Cell of interest centered in the field · bone marrow aspirate smear:
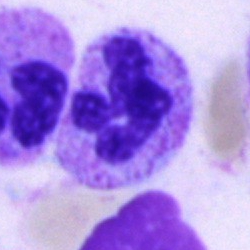 Polymorphonuclear neutrophil.